Bone marrow aspirate smear — 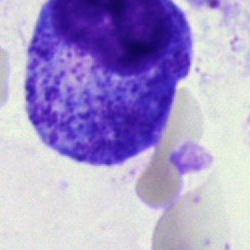

Q: What cell is this?
A: Promyelocyte.